Bone marrow aspirate smear:
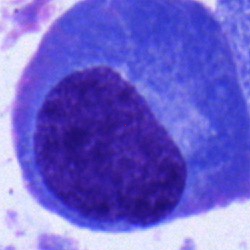
Morphology consistent with a plasma cell.